Bone marrow aspirate smear. MGG-stained
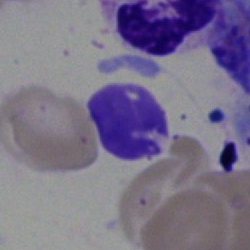Classification — artefact.